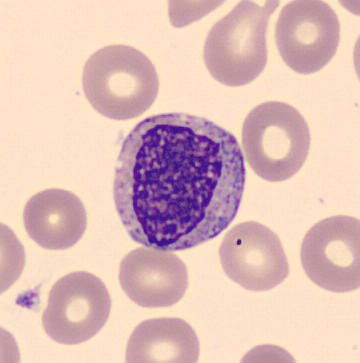 Peripheral blood film.
Morphology — myelocyte.